Bone marrow smear
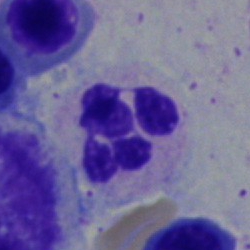Specimen: bone marrow smear.
Cell: neutrophil (segmented).